MGG-stained; bone marrow aspirate smear.
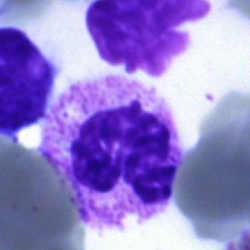 Specimen: bone marrow aspirate smear.
Classification: polymorphonuclear neutrophil.
Lineage: myeloid.